Bone marrow smear.
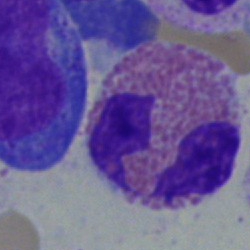

Specimen: bone marrow aspirate smear.
Morphological class: eosinophil.
Lineage: myeloid.